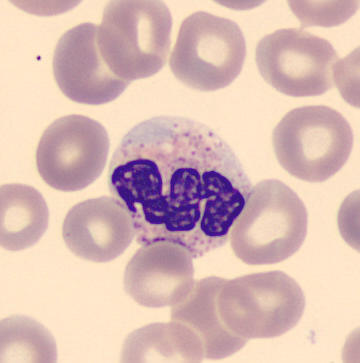

Acquisition: Peripheral blood film. CellaVision DM96 digital cell image.

Showing a neutrophil (segmented).